Bone marrow aspirate smear. 250 by 250 pixels:
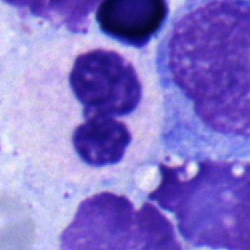Cell type — neutrophil (segmented).